Bone marrow smear — 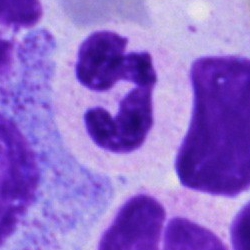
The cell shown is a neutrophil (segmented).